Peripheral blood smear
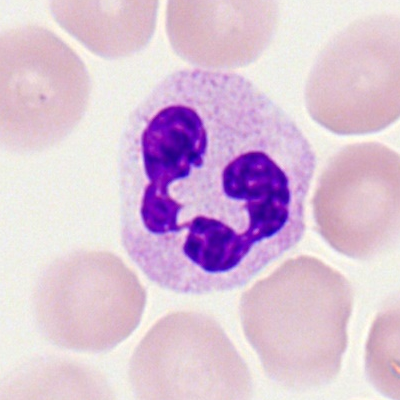 Classification — neutrophil (segmented).